Bone marrow aspirate smear — 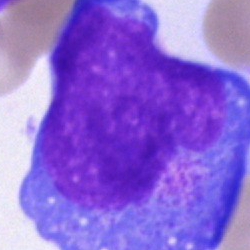
Morphological class — blast cell.